Bone marrow smear:
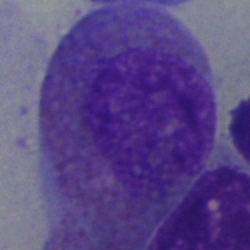

{"cell_type": "eosinophil"}